Bone marrow aspirate smear — 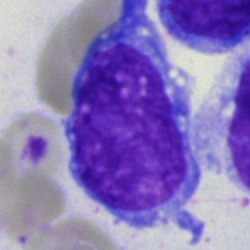
Specimen: bone marrow smear.
Cell type: blast.